Bone marrow smear — 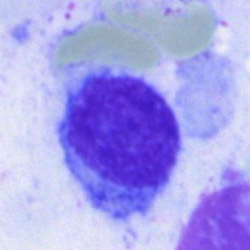Morphological class = hairy cell.